Bone marrow aspirate smear — 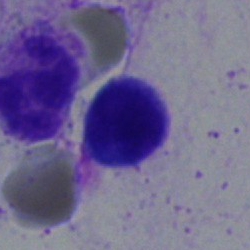
Cell at the center identified as a lymphocyte.